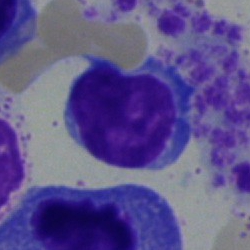

Morphology — lymphocyte.